Bone marrow aspirate smear
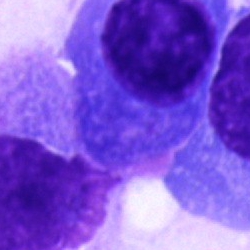

Morphological class — plasmacyte.